Brightfield, 40× oil-immersion objective. Bone marrow aspirate smear: 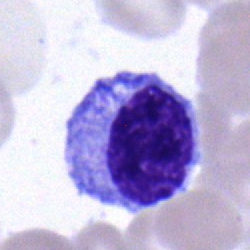
Morphological class — progranulocyte.